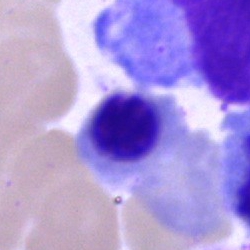

Q: What type of cell is this?
A: An erythroblast.